Bone marrow aspirate smear
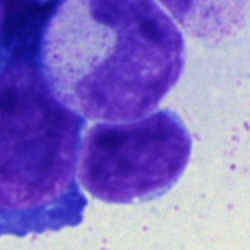
Cell type: lymphocyte.